Bone marrow aspirate smear:
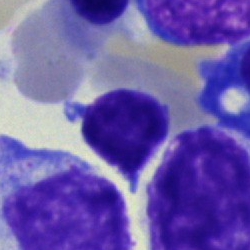

{"cell_type": "lymphocyte", "lineage": "lymphoid"}